Bone marrow smear.
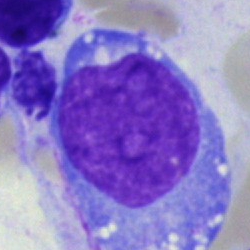

Impression — blast.